Bone marrow smear.
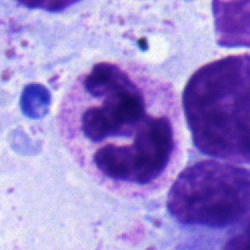

This is a polymorphonuclear neutrophil.